Brightfield, 40× oil-immersion objective; bone marrow aspirate smear.
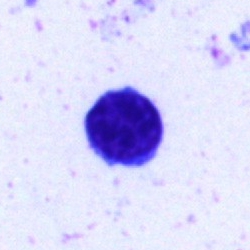

Classification: lymphocyte.